Bone marrow smear: 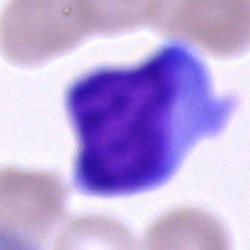Q: Identify the cell.
A: This is a blast.